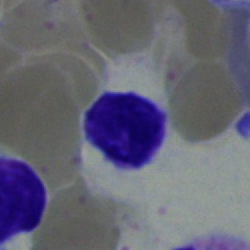

Q: Which cell type is shown here?
A: This is a lymphocyte.